May-Grünwald-Giemsa stain. Bone marrow aspirate smear:
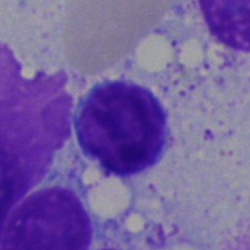
Cell type = lymphocyte.